Bone marrow aspirate smear · MGG-stained
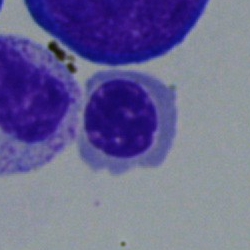
Cell at the center identified as an erythroblast.